Bone marrow smear. Cropped around one cell: 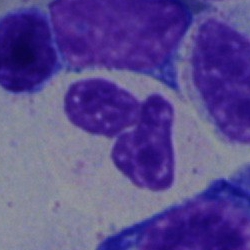Specimen: bone marrow smear.
Morphological class: polymorphonuclear neutrophil.
Lineage: myeloid.